Bone marrow aspirate smear — 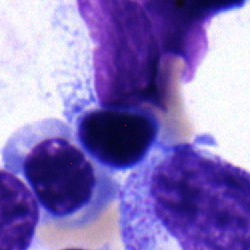{"cell_type": "nucleated red cell", "lineage": "erythroid"}